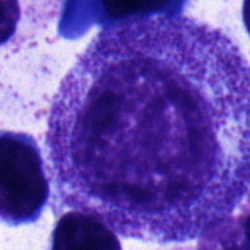

Bone marrow aspirate smear, cell at the center — promyelocyte.